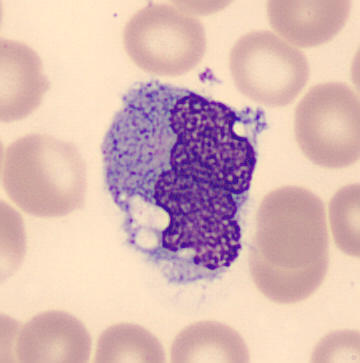
Preparation: Peripheral blood film; 360×363. Impression — monocyte.